Bone marrow smear. Field centered on one cell. Pappenheim-stained:
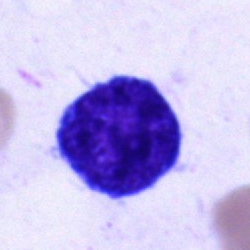Cell at the center identified as a blast.